Bone marrow smear
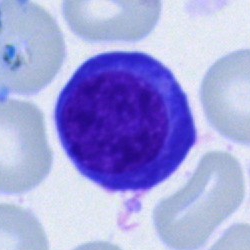 Impression → nucleated red blood cell.